Bone marrow aspirate smear; 250×250 px; cropped around one cell: 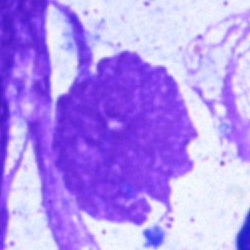

Morphology consistent with an artefact.